Bone marrow aspirate smear; cell of interest centered in the field.
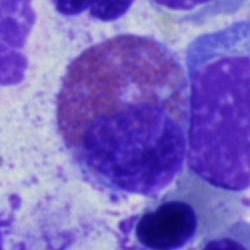
Q: Identify the cell.
A: An eosinophil.